May-Grünwald-Giemsa stain. Bone marrow aspirate smear: 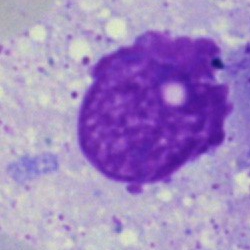Impression — artifact.